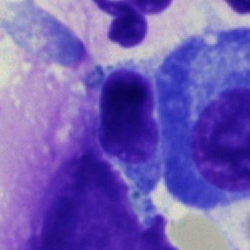This is a lymphocyte.